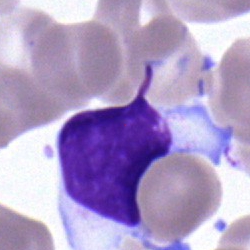

The classification is lymphocyte.